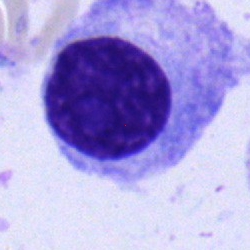 Cell type: plasma cell.